Cell of interest centered in the field; bone marrow aspirate smear.
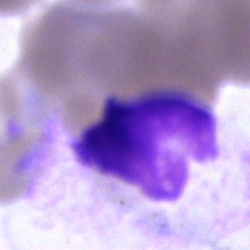 Q: What is the morphological classification of this cell?
A: This is an unidentifiable cell.